Bone marrow aspirate smear
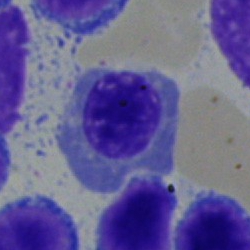
Cell type = normoblast.